40× objective, oil immersion. Bone marrow smear. 250×250 px — 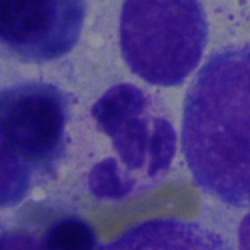
Q: What is the morphological classification of this cell?
A: A neutrophil (segmented).